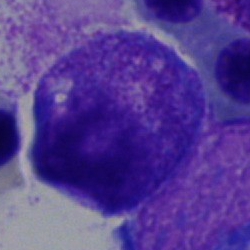 Bone marrow aspirate smear, cell at the center — progranulocyte.